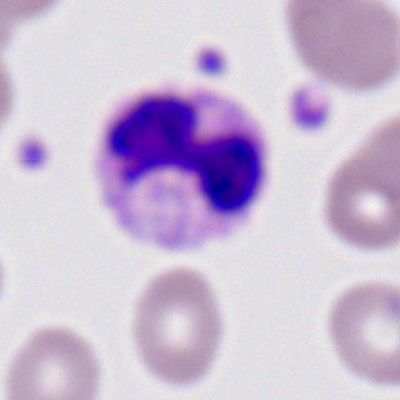Morphological class: polymorphonuclear neutrophil.